Bone marrow aspirate smear.
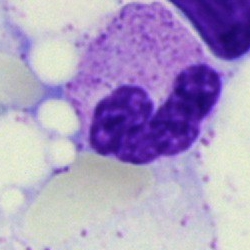Impression — segmented neutrophil.